Bone marrow smear. May-Grünwald-Giemsa/Pappenheim stain — 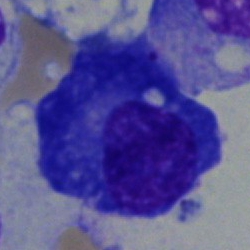Cell at the center identified as a plasmacyte.